MGG-stained. Bone marrow smear. Image size 250×250
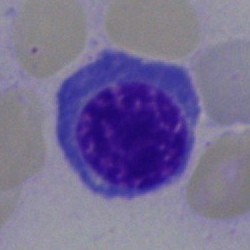 Q: What is shown here?
A: It is a normoblast.